Brightfield, 40× oil-immersion objective · bone marrow aspirate smear
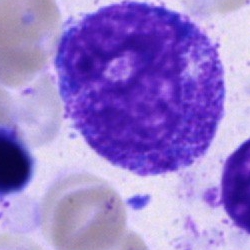
Specimen: bone marrow smear.
Morphological class: progranulocyte.